Bone marrow smear.
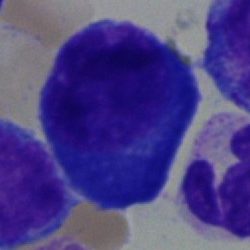

This is a plasmacyte.